40× objective, oil immersion; bone marrow smear; cell of interest centered in the field
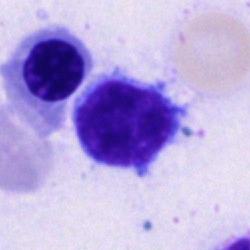 A lymphocyte.